250×250 px; bone marrow aspirate smear
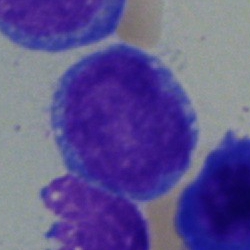Q: Which cell type is shown here?
A: Blast.